Peripheral blood film — 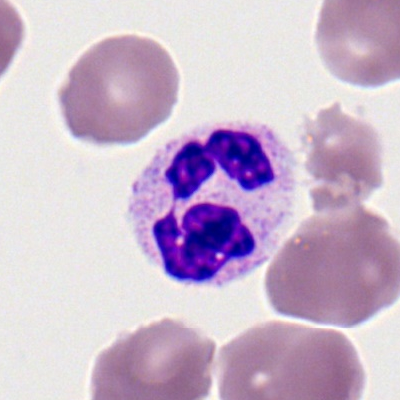Morphological class = neutrophil (segmented).